100× oil immersion · cell of interest centered in the field · peripheral blood film.
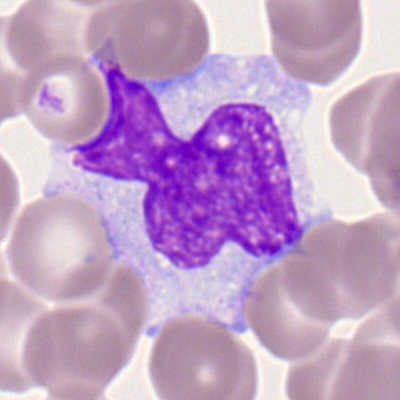Specimen: peripheral blood smear.
Cell type: monocyte.
Lineage: myeloid.